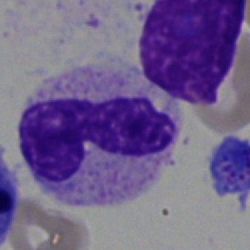 {"cell_type": "stab cell"}